Brightfield, 40× oil-immersion objective. Bone marrow smear. Image size 250×250
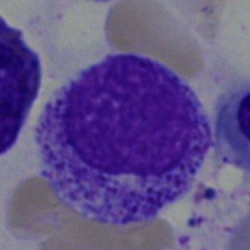Classification: myelocyte.